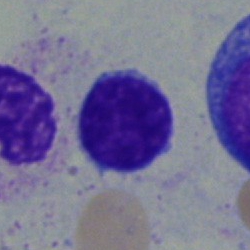 Morphological class = lymphocyte.